May-Grünwald-Giemsa stain · bone marrow smear:
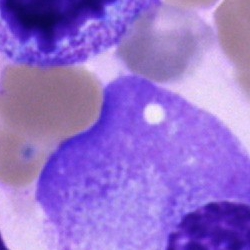
Showing a plasma cell.